Bone marrow aspirate smear: 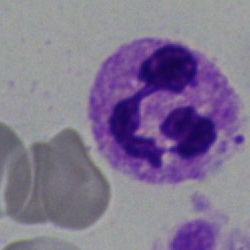{"cell_type": "segmented neutrophil"}